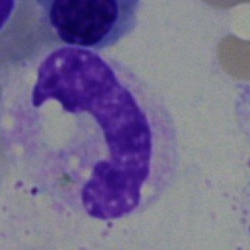

Morphological class: band-form neutrophil.